Bone marrow aspirate smear · 40× oil immersion.
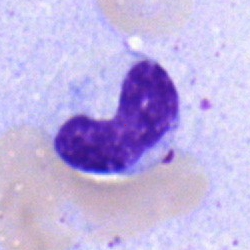 Showing a stab cell.